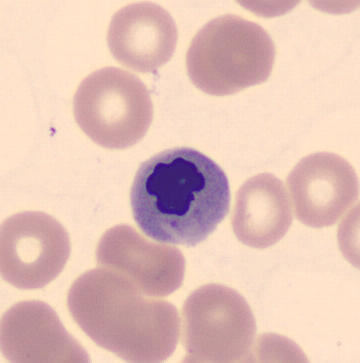

Specimen: peripheral blood smear.
Morphological class: erythroblast.
Lineage: erythroid.